Bone marrow aspirate smear.
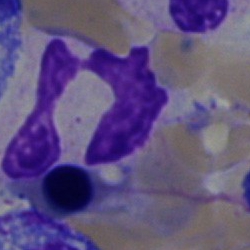
A neutrophil (segmented).